May-Grünwald-Giemsa/Pappenheim stain; cell of interest centered in the field; bone marrow aspirate smear:
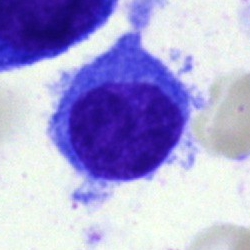 {"cell_type": "lymphocyte"}